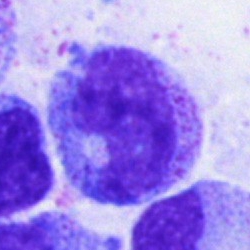Specimen: bone marrow smear.
Classification: metamyelocyte.